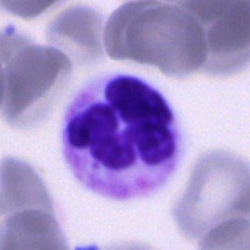

Q: What is shown here?
A: A segmented neutrophil.